Peripheral blood film — 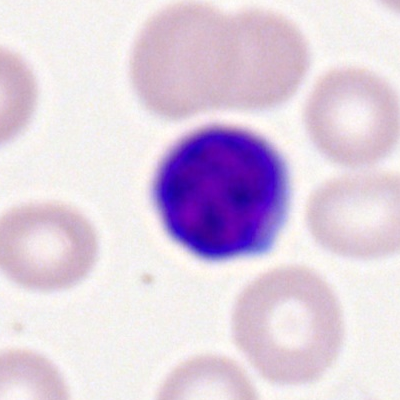

Cell = typical lymphocyte.